Bone marrow aspirate smear; brightfield, 40× oil-immersion objective.
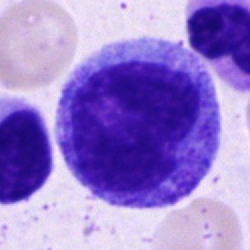Q: What is the morphological classification of this cell?
A: Progranulocyte.